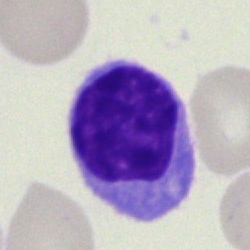

Bone marrow aspirate smear, cell at the center — lymphocyte.